Bone marrow aspirate smear:
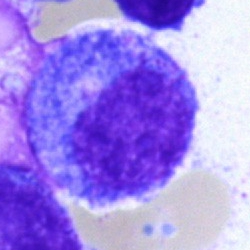 Cell at the center identified as a promyelocyte.